Bone marrow aspirate smear · May-Grünwald-Giemsa stain · single-cell crop:
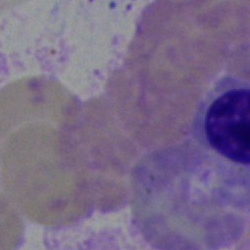Showing an artefact.